Peripheral blood film — 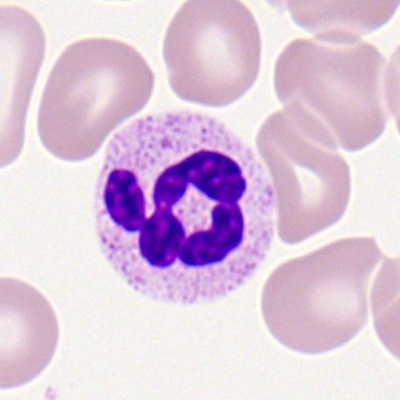

Specimen: peripheral blood smear.
Classification: segmented neutrophil.
Lineage: myeloid.